Bone marrow smear:
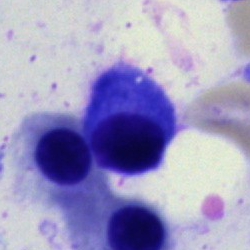The morphological class is plasma cell.